Peripheral blood film: 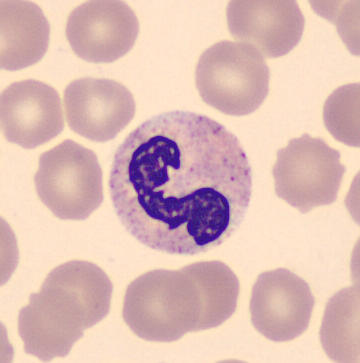 Morphological class: segmented neutrophil.